Peripheral blood film:
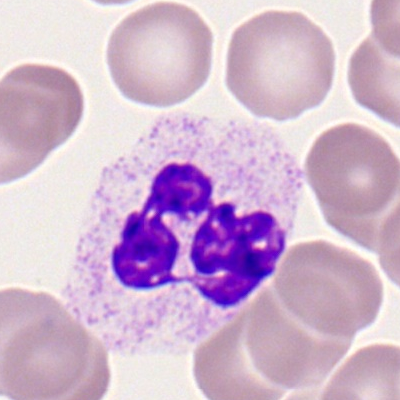 Morphological class: neutrophil (segmented).